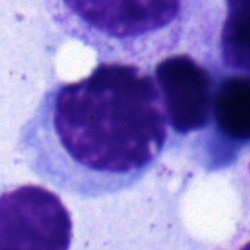

Bone marrow aspirate smear, cell at the center — nucleated red cell.